250×250 · bone marrow aspirate smear · single-cell crop: 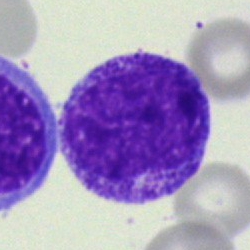

Morphology → myelocyte.